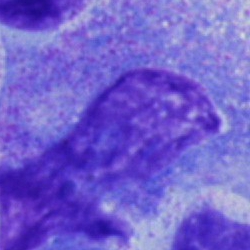 Classification: artifact.